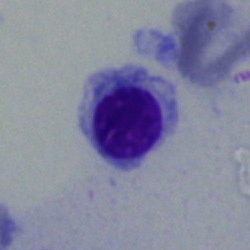Classification: erythroblast.